Bone marrow aspirate smear.
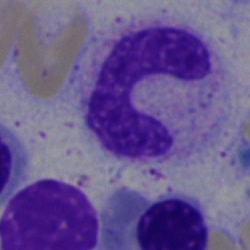
Impression → stab cell.